Bone marrow aspirate smear; 40× oil immersion — 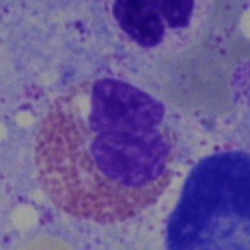

Specimen: bone marrow smear.
Cell type: eosinophil.
Lineage: myeloid.